Bone marrow smear · May-Grünwald-Giemsa/Pappenheim stain:
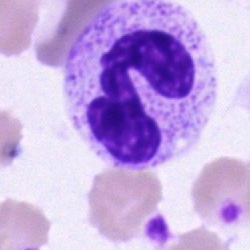

Morphology → polymorphonuclear neutrophil.